Bone marrow aspirate smear: 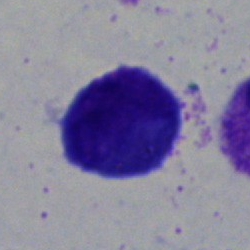 Specimen: bone marrow smear.
Cell type: lymphocyte.